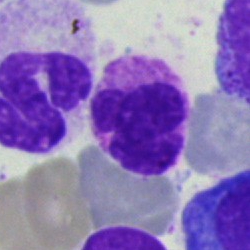 A segmented neutrophil.